Bone marrow aspirate smear · 40× objective, oil immersion
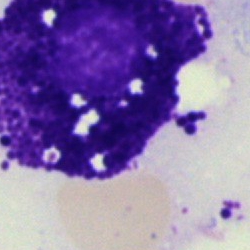
Specimen: bone marrow smear.
Morphological class: cell not matching the other categories.